Bone marrow smear. 250×250
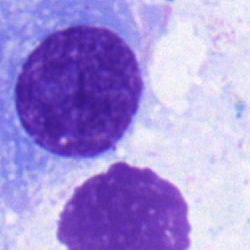Morphology — plasma cell.